Bone marrow aspirate smear
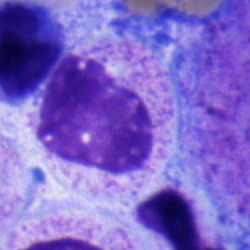

Q: What cell is this?
A: A metamyelocyte.